Bone marrow aspirate smear
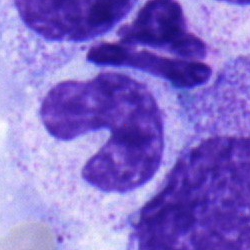

The morphological class is stab cell.